40× objective, oil immersion · bone marrow aspirate smear · 250 by 250 pixels.
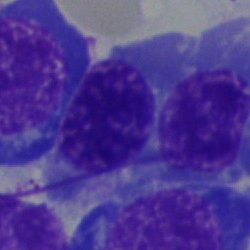
Q: What is the morphological classification of this cell?
A: It is a nucleated red cell.